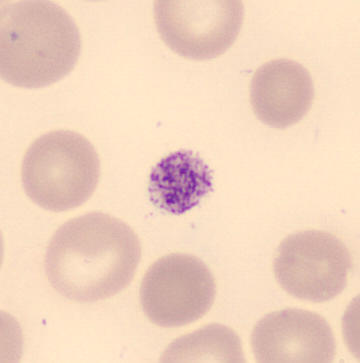
Q: What is this?
A: It is a platelet.
Peripheral blood smear. May Grünwald-Giemsa stain.